Bone marrow aspirate smear:
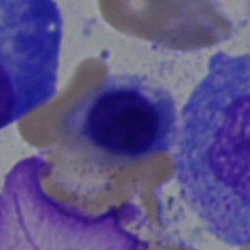

Classification: erythroblast.